Bone marrow smear
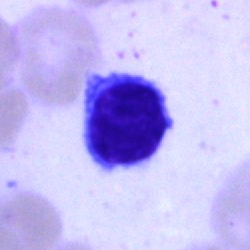

Morphological class = lymphocyte.